Bone marrow aspirate smear.
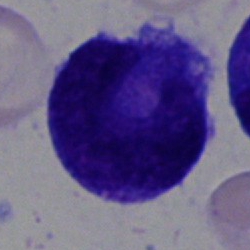Classification = blast.